Bone marrow aspirate smear · cropped around one cell:
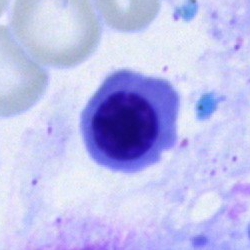

Q: What is the morphological classification of this cell?
A: Erythroblast.